Bone marrow aspirate smear · 40× objective, oil immersion · 250×250 px: 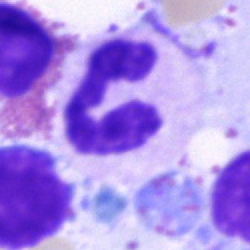Polymorphonuclear neutrophil.